Bone marrow aspirate smear
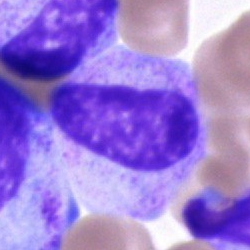 Unidentifiable cell.